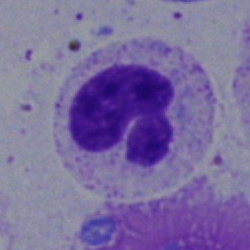 A polymorphonuclear neutrophil.